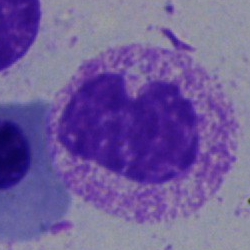{"cell_type": "neutrophil (band)", "lineage": "myeloid"}